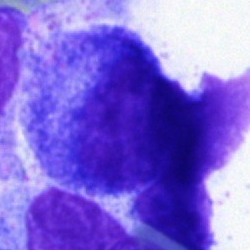A promyelocyte.